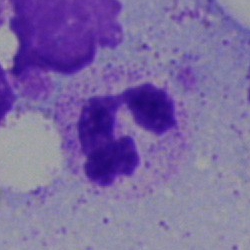
The cell shown is a polymorphonuclear neutrophil.